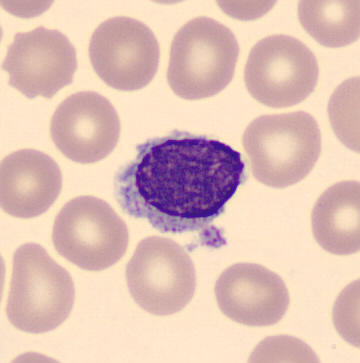Preparation: Peripheral blood smear · CellaVision DM96.
Cell type — lymphocyte.